Bone marrow aspirate smear.
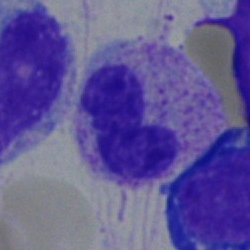 Impression → stab cell.